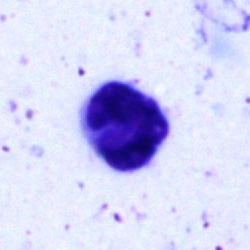
Bone marrow smear showing an artifact.